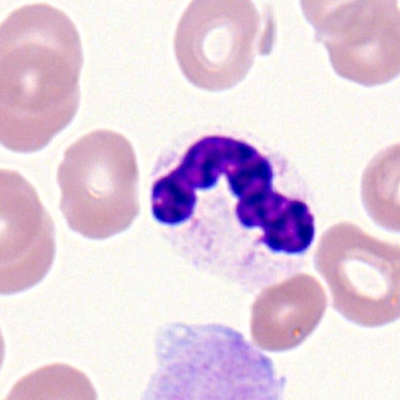 Morphological class = polymorphonuclear neutrophil.